Brightfield, 40× oil-immersion objective · bone marrow smear: 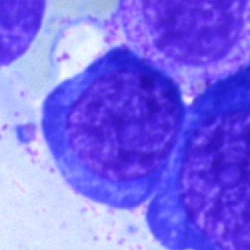This is a nucleated red blood cell.